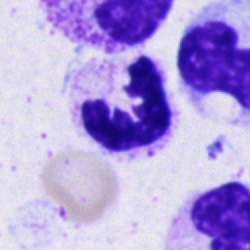

Specimen: bone marrow aspirate smear.
Classification: segmented neutrophil.